Bone marrow aspirate smear — 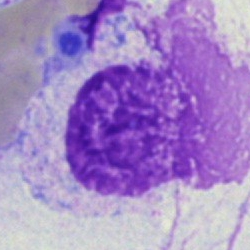

Classification = artefact.